Bone marrow smear · cell of interest centered in the field · brightfield microscopy, 40× oil immersion:
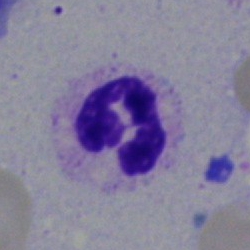
Neutrophil (segmented).